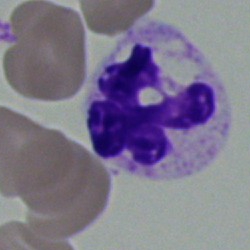 Morphology — polymorphonuclear neutrophil.